Field centered on one cell · peripheral blood smear · 100× oil immersion, 14.14 px/µm:
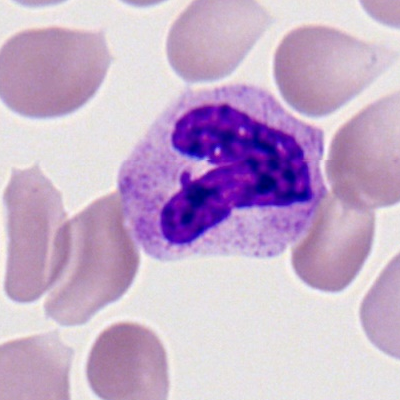Morphology consistent with a neutrophil (segmented).